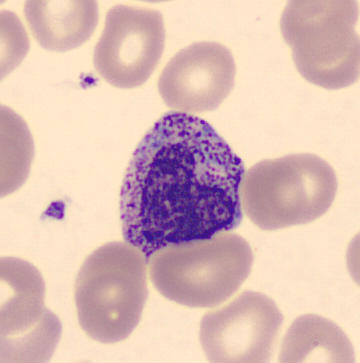 Impression — metamyelocyte.